Brightfield microscopy, 40× oil immersion; bone marrow smear
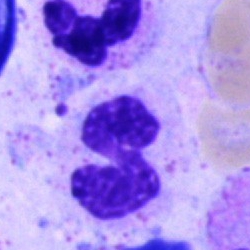Specimen: bone marrow aspirate smear.
Classification: neutrophil (segmented).
Lineage: myeloid.